Bone marrow aspirate smear: 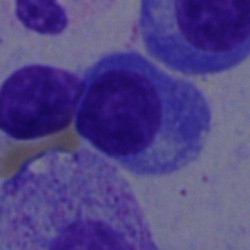A plasma cell.